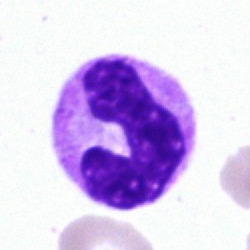 Morphological class — band neutrophil.